Bone marrow smear.
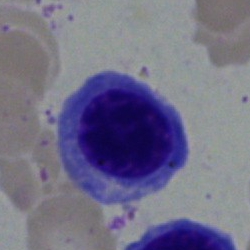

Specimen: bone marrow smear.
Cell type: normoblast.
Lineage: erythroid.